Bone marrow aspirate smear. Brightfield microscopy, 40× oil immersion:
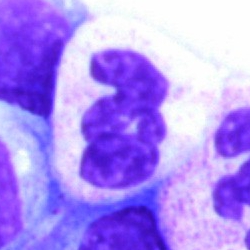 Cell at the center identified as a neutrophil (segmented).